Bone marrow aspirate smear:
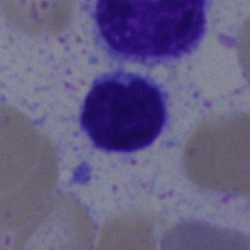Cell type: lymphocyte.